Bone marrow aspirate smear · MGG-stained:
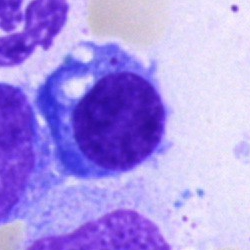 Classification — plasmacyte.